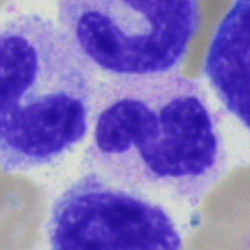Cell at the center identified as a segmented neutrophil.